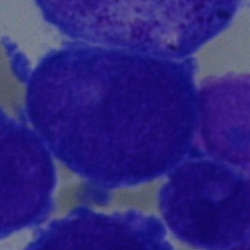

Morphological class — blast.